Bone marrow aspirate smear: 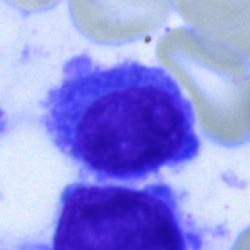

This is a plasmacyte.